Image size 250×250 · May-Grünwald-Giemsa stain · bone marrow aspirate smear.
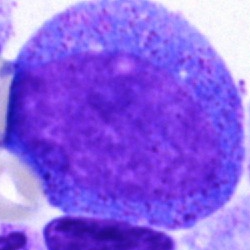

Cell: progranulocyte.